Bone marrow smear
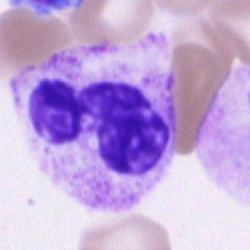
A polymorphonuclear neutrophil.